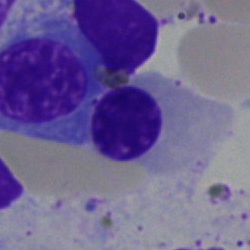
The morphological class is nucleated red blood cell.